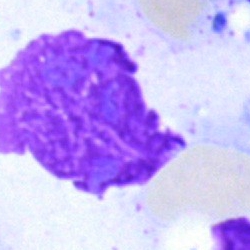

{"cell_type": "artefact"}